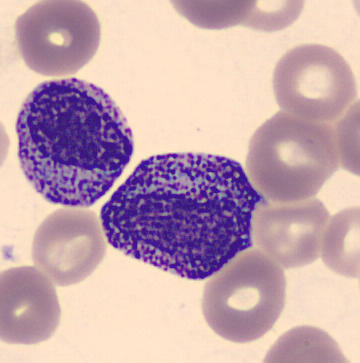 Image: Peripheral blood film.

Progranulocyte.